Bone marrow aspirate smear — 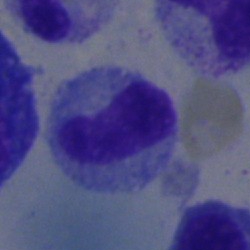A stab cell.